Bone marrow aspirate smear
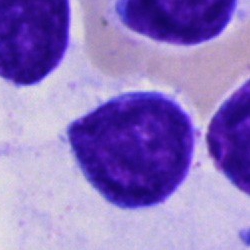Cell type — blast.